Peripheral blood smear: 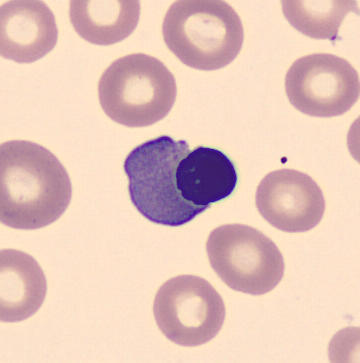
Q: Which cell type is shown here?
A: Erythroblast.